Cropped around one cell · bone marrow aspirate smear: 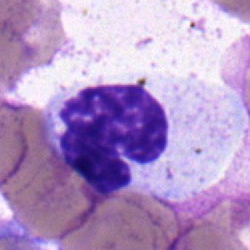

Band neutrophil.